May-Grünwald-Giemsa stain; bone marrow smear.
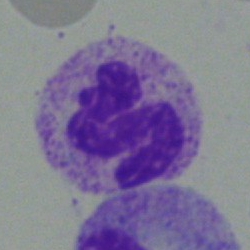

Neutrophil (segmented).